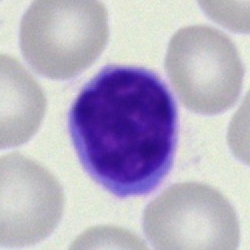

Showing a lymphocyte.